Bone marrow aspirate smear · 250 by 250 pixels: 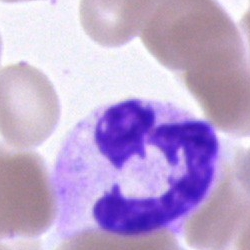

The cell shown is a polymorphonuclear neutrophil.